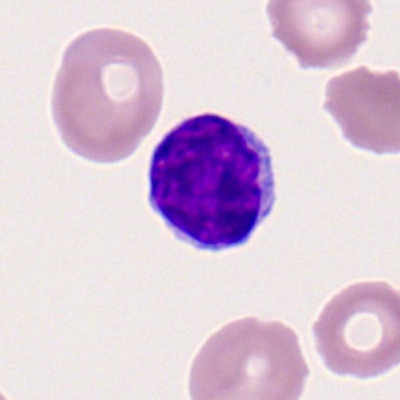
{"cell_type": "typical lymphocyte"}